Bone marrow aspirate smear. 40× objective, oil immersion.
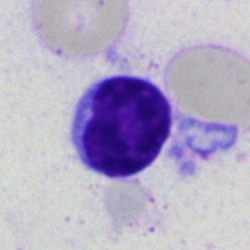 {"cell_type": "lymphocyte", "lineage": "lymphoid"}